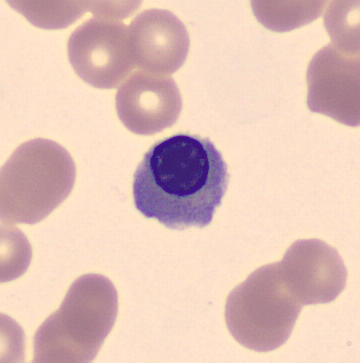{"cell_type": "normoblast", "lineage": "erythroid"}

Peripheral blood smear.